Bone marrow aspirate smear; field centered on one cell; 250 by 250 pixels: 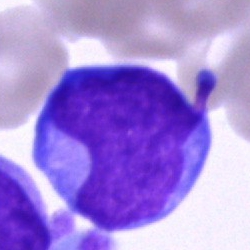 Cell — blast.